250×250 px · bone marrow aspirate smear · cell of interest centered in the field:
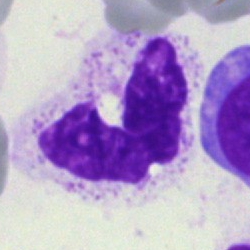

The morphological class is neutrophil (segmented).